Bone marrow smear. 40× objective, oil immersion. 250×250 px.
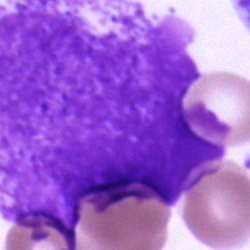
Cell type — artefact.